Bone marrow aspirate smear
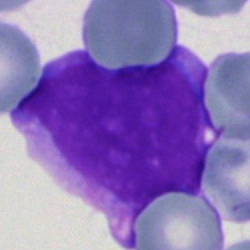
Impression — blast.